Bone marrow smear; 40× oil immersion: 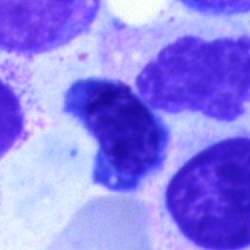Morphology consistent with a lymphocyte.